Bone marrow aspirate smear — 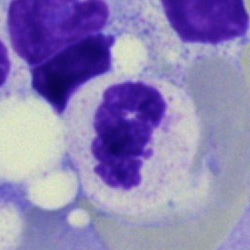Polymorphonuclear neutrophil.